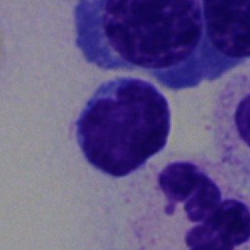Showing a lymphocyte.